Cell of interest centered in the field. Bone marrow smear. May-Grünwald-Giemsa stain
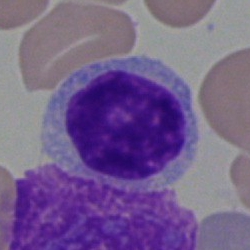
The cell shown is a lymphocyte.